Bone marrow aspirate smear:
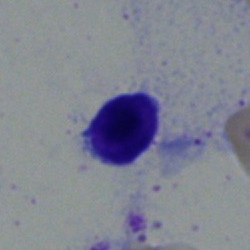 Q: What type of cell is this?
A: It is a lymphocyte.